Peripheral blood film; 400×400 px; brightfield, 100× oil-immersion objective
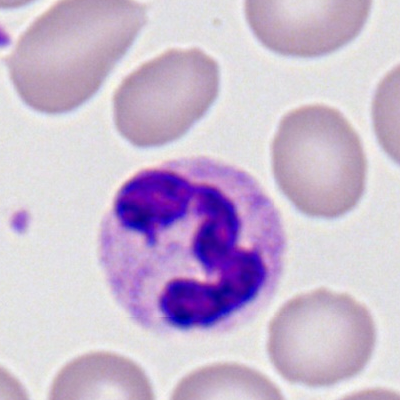

{"cell_type": "segmented neutrophil", "lineage": "myeloid"}